Bone marrow aspirate smear.
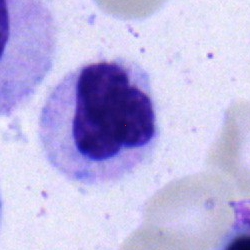 Cell: neutrophil (segmented).